Bone marrow aspirate smear — 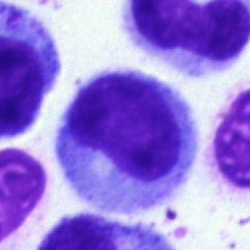Q: What cell is this?
A: A metamyelocyte.